Brightfield microscopy, 40× oil immersion. Bone marrow aspirate smear:
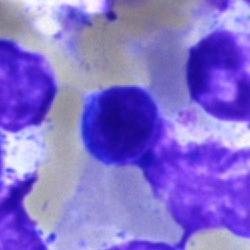{"cell_type": "lymphocyte", "lineage": "lymphoid"}